Bone marrow smear.
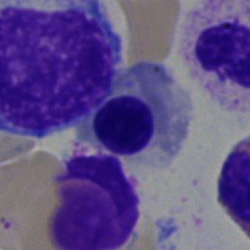
A nucleated red blood cell.